Bone marrow smear:
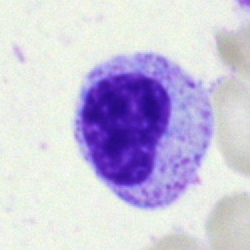 Cell: myelocyte.